Bone marrow aspirate smear — 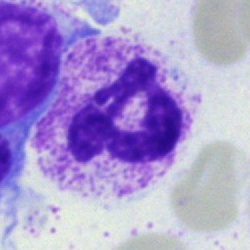
Impression — neutrophil (segmented).